Bone marrow smear; 250×250.
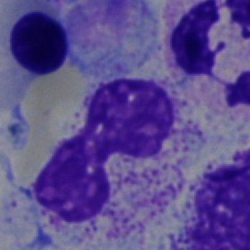 Cell — stab cell.